Bone marrow aspirate smear · 250 by 250 pixels · cell of interest centered in the field.
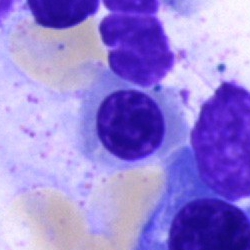
Classification: normoblast.